Bone marrow smear.
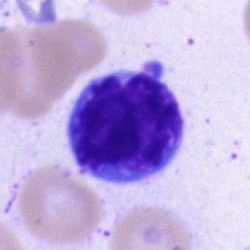Q: What is the morphological classification of this cell?
A: Lymphocyte.